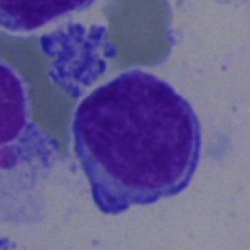Single-cell crop from a bone marrow smear: lymphocyte.